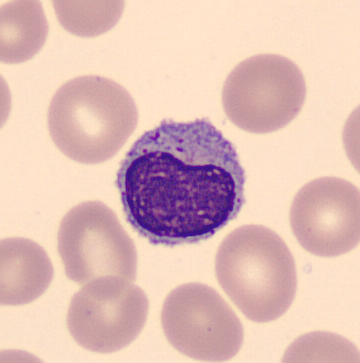Acquisition: Peripheral blood smear. May Grünwald-Giemsa stain. Q: What cell is this?
A: Lymphocyte.